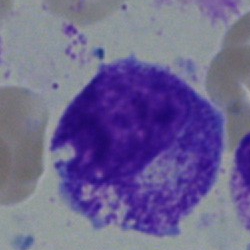
Myelocyte.